Bone marrow aspirate smear.
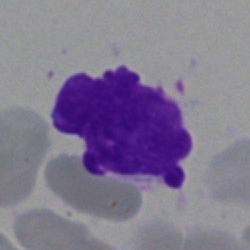
Classification = artefact.